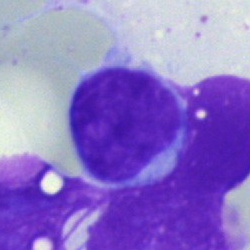
Lymphocyte.